Bone marrow smear. 40× objective, oil immersion:
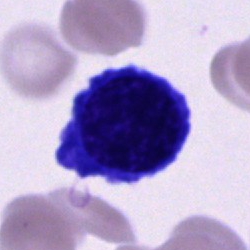 The classification is nucleated red blood cell.